Cropped around one cell; bone marrow aspirate smear:
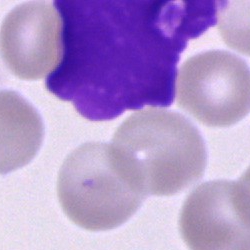 This is an artefact.